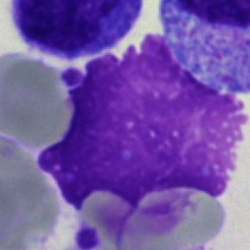
The cell type is artifact.